Romanowsky stain; peripheral blood smear
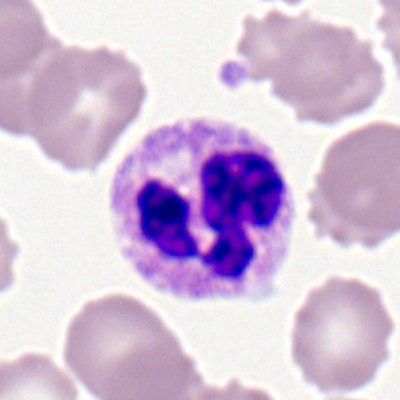

Morphological class: segmented neutrophil.